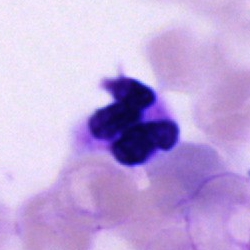 Morphological class: polymorphonuclear neutrophil.